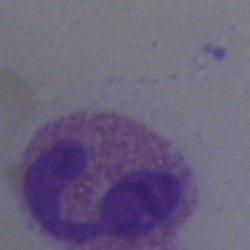
{"cell_type": "eosinophilic granulocyte", "lineage": "myeloid"}